Bone marrow aspirate smear; field centered on one cell; May-Grünwald-Giemsa/Pappenheim stain.
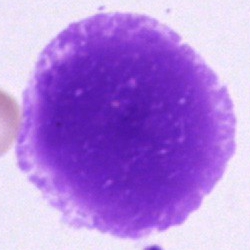 Cell at the center identified as an artifact.